Bone marrow aspirate smear. Single-cell crop: 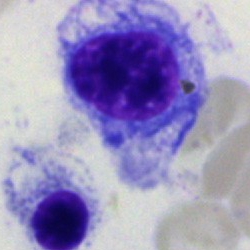Cell type — nucleated red cell.